40× oil immersion; bone marrow smear.
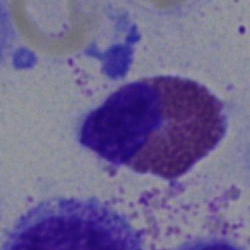 This is an eosinophilic granulocyte.